Bone marrow aspirate smear — 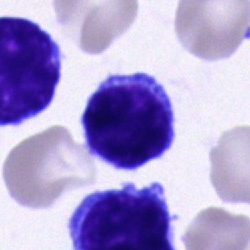

Lymphocyte.